Peripheral blood film; 100× oil immersion, 14.14 px/µm.
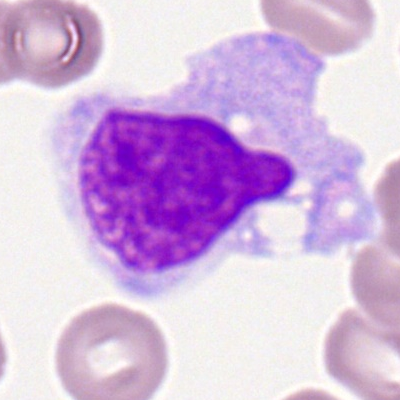

Monocyte.